40× objective, oil immersion · single-cell crop · bone marrow smear: 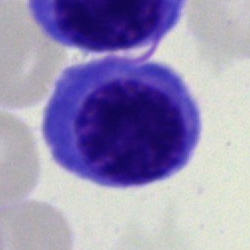 Specimen: bone marrow smear.
Cell: nucleated red blood cell.
Lineage: erythroid.